Single-cell crop; bone marrow aspirate smear; 250 by 250 pixels: 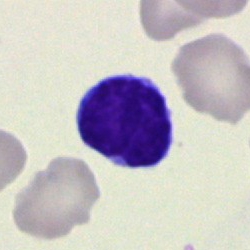
Lymphocyte.